Peripheral blood smear · MGG-stained: 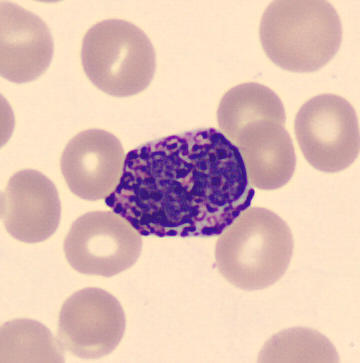 Showing a basophil.